Bone marrow smear; 40× objective, oil immersion — 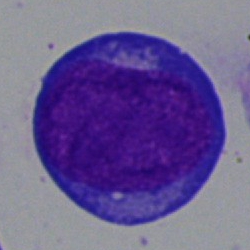
Morphology consistent with a proerythroblast.